Bone marrow aspirate smear — 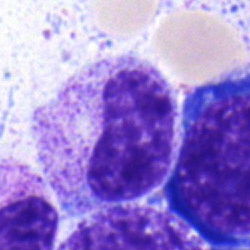
Q: What is the morphological classification of this cell?
A: A metamyelocyte.